Bone marrow aspirate smear
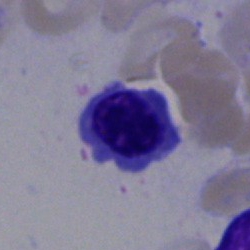{"cell_type": "normoblast"}